Bone marrow smear. Pappenheim-stained. 250×250 px: 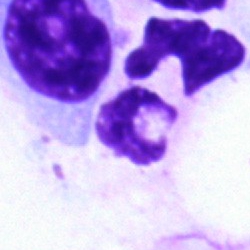Q: What is shown here?
A: It is an artifact.